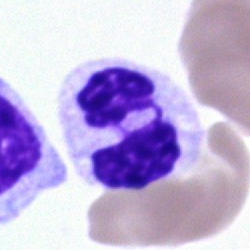Showing a neutrophil (segmented).